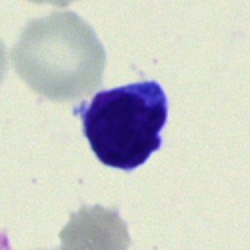 The morphological class is lymphocyte.